Pappenheim-stained · bone marrow aspirate smear · brightfield microscopy, 40× oil immersion — 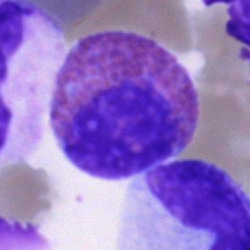
Impression — eosinophilic granulocyte.